Bone marrow aspirate smear:
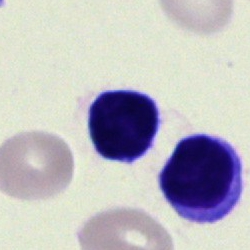

{"cell_type": "lymphocyte", "lineage": "lymphoid"}